Bone marrow aspirate smear · May-Grünwald-Giemsa/Pappenheim stain:
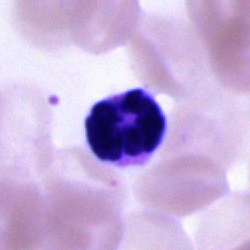 The cell shown is a polymorphonuclear neutrophil.